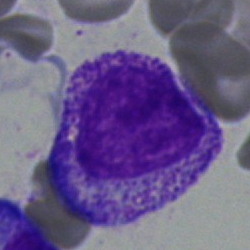

Q: What is shown here?
A: This is a myelocyte.